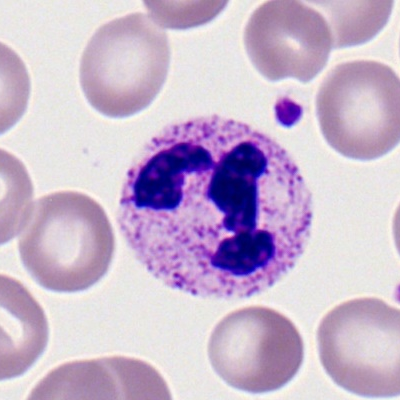 This is a neutrophil (segmented).